Bone marrow aspirate smear · Pappenheim-stained
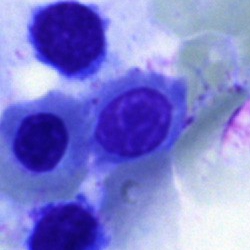

The classification is nucleated red cell.